Bone marrow smear.
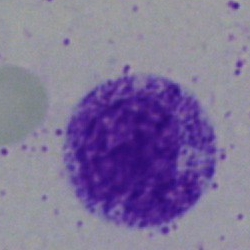

Cell at the center identified as a myelocyte.